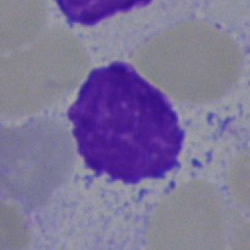
Cell = artifact.